Bone marrow smear. May-Grünwald-Giemsa/Pappenheim stain.
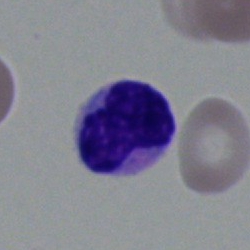 The cell type is lymphocyte.